Pappenheim-stained · bone marrow smear: 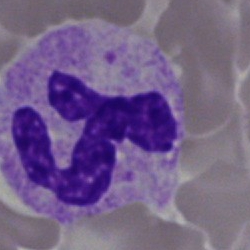Specimen: bone marrow smear.
Cell: polymorphonuclear neutrophil.
Lineage: myeloid.